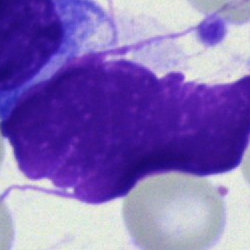
Bone marrow smear showing an artifact.